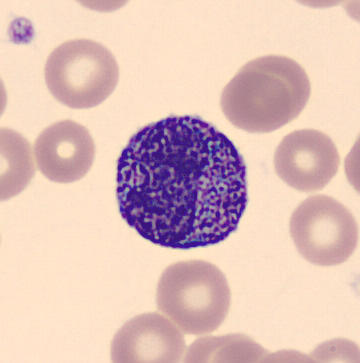Classification: myelocyte.

Preparation: 360 by 363 pixels · peripheral blood smear.